Peripheral blood smear:
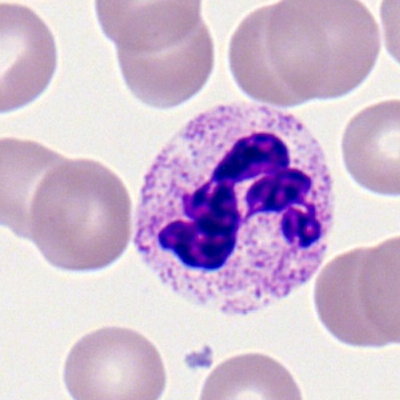Morphology — neutrophil (segmented).